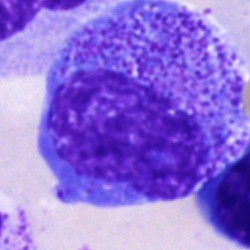 A progranulocyte.